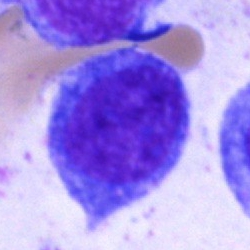
Bone marrow smear showing a blast cell.